Bone marrow smear · May-Grünwald-Giemsa stain: 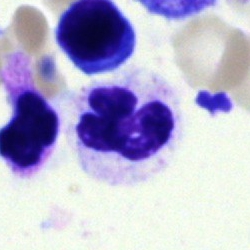
Cell at the center identified as a segmented neutrophil.